Bone marrow smear. Pappenheim-stained
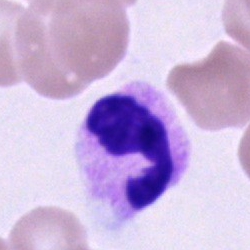

Morphology — polymorphonuclear neutrophil.